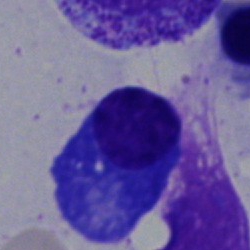
Bone marrow aspirate smear, cell at the center — plasma cell.